Bone marrow aspirate smear. 250×250.
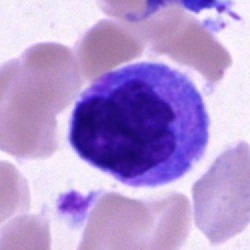 Specimen: bone marrow aspirate smear.
Morphological class: monocyte.
Lineage: myeloid.